Bone marrow aspirate smear: 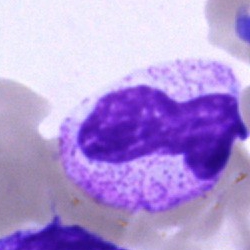Band neutrophil.